Bone marrow smear: 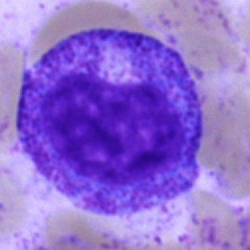

A promyelocyte.